Pappenheim-stained · bone marrow smear: 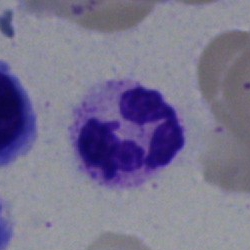 Impression → polymorphonuclear neutrophil.